250 by 250 pixels; bone marrow aspirate smear
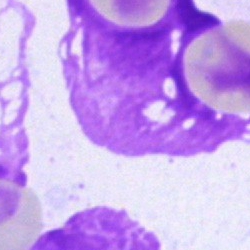
{"cell_type": "artifact"}